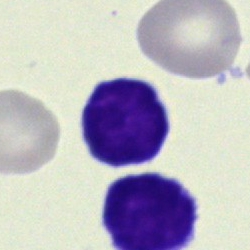 {"cell_type": "lymphocyte", "lineage": "lymphoid"}